Image size 250×250; bone marrow aspirate smear; single-cell crop.
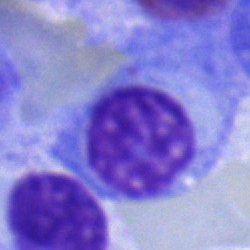Cell — plasma cell.